Bone marrow aspirate smear
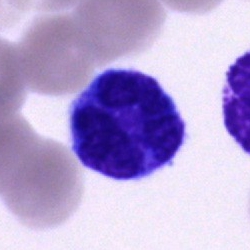

Specimen: bone marrow smear.
Cell type: artefact.